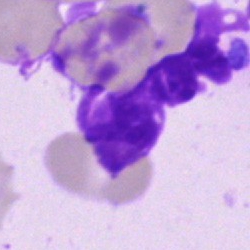
Q: What is shown here?
A: An artefact.